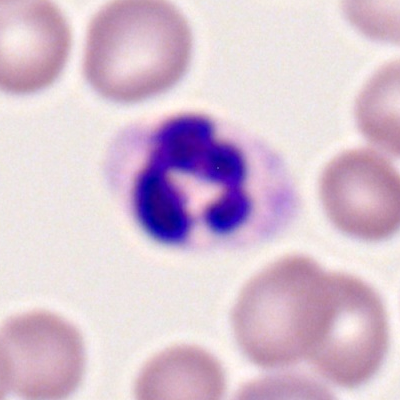
Peripheral blood smear showing a neutrophil (segmented).